Peripheral blood film:
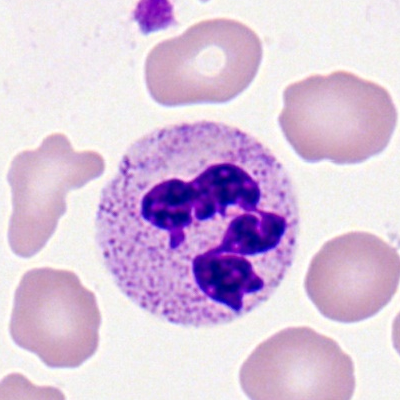
Cell at the center identified as a neutrophil (segmented).